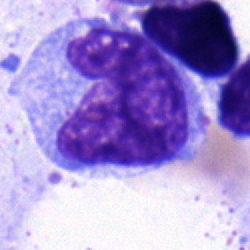 Specimen: bone marrow aspirate smear.
Cell type: monocyte.
Lineage: myeloid.